Bone marrow smear:
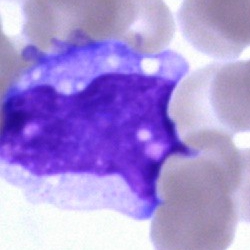 Cell at the center identified as a monocyte.